Bone marrow aspirate smear — 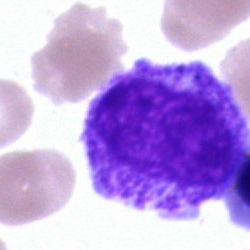

Classification = myelocyte.